Bone marrow smear.
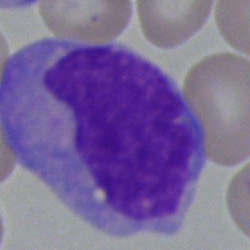 Cell type — monocyte.